Bone marrow aspirate smear:
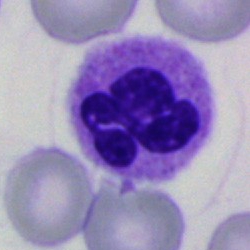 Cell at the center identified as a polymorphonuclear neutrophil.